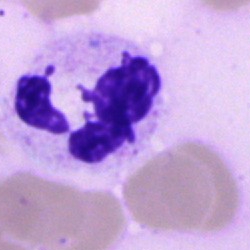 Q: What type of cell is this?
A: This is a neutrophil (segmented).